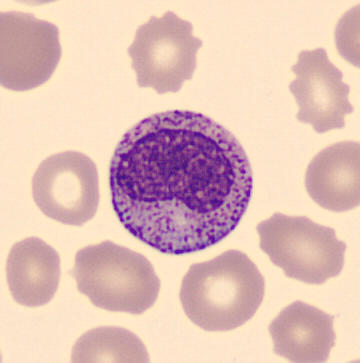 Q: What is shown here?
A: Metamyelocyte.
Acquisition: Peripheral blood smear. Image size 360×363.